Bone marrow aspirate smear
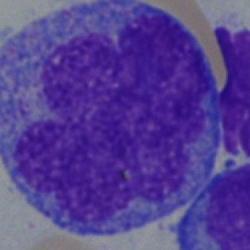 Specimen: bone marrow smear.
Classification: blast.